Bone marrow aspirate smear
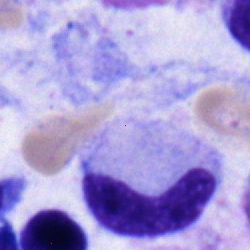Q: Identify the cell.
A: It is a band-form neutrophil.